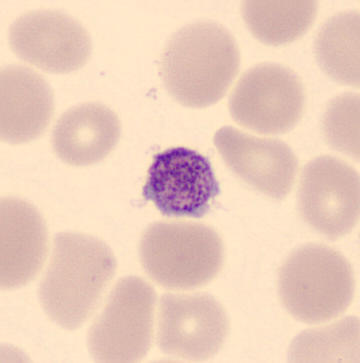
Thrombocyte.